Peripheral blood smear; 400 by 400 pixels
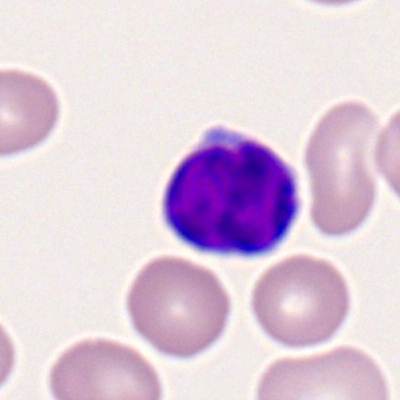
Specimen: peripheral blood smear.
Classification: typical lymphocyte.
Lineage: lymphoid.